Peripheral blood film.
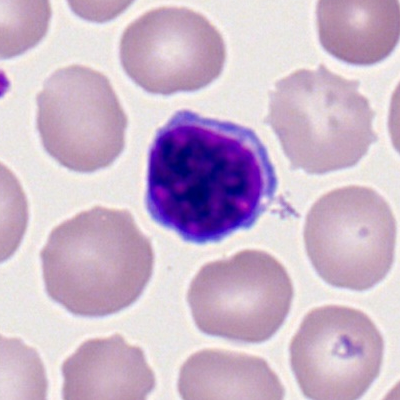 Q: Which cell type is shown here?
A: It is a lymphocyte.